250×250 px; bone marrow smear: 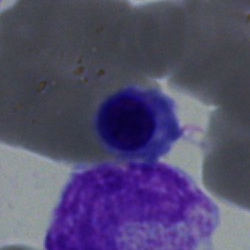

{"cell_type": "normoblast", "lineage": "erythroid"}